Bone marrow smear; 250×250 px: 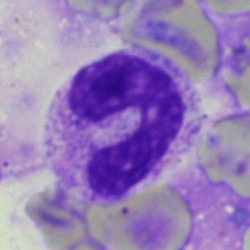 Band-form neutrophil.